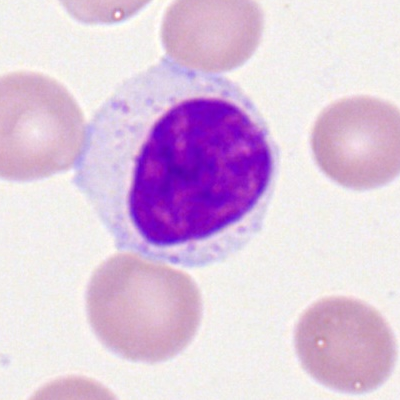 Impression — typical lymphocyte.